250 by 250 pixels; cell of interest centered in the field; bone marrow aspirate smear — 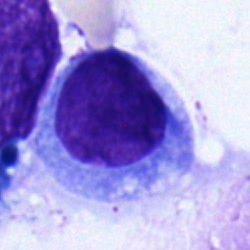

Q: What cell is this?
A: This is a blast.